Bone marrow smear
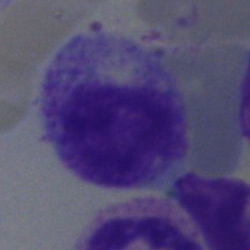

Cell: myelocyte.